Bone marrow smear: 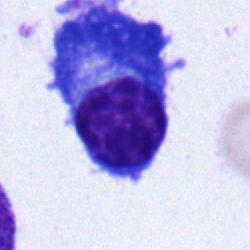
Impression — plasma cell.